Bone marrow smear.
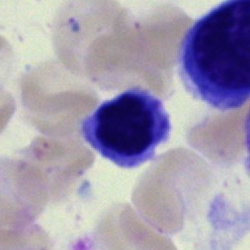

Nucleated red blood cell.